Bone marrow aspirate smear.
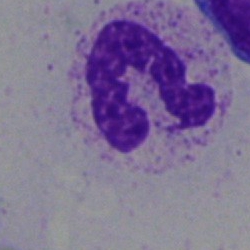Specimen: bone marrow smear.
Cell type: neutrophil (segmented).
Lineage: myeloid.